Bone marrow smear — 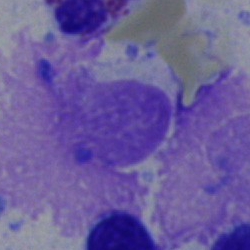 Q: What is shown here?
A: Artifact.